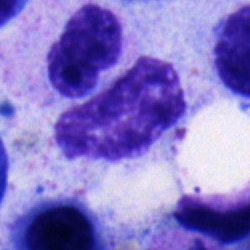
Classification = neutrophil (segmented).